May-Grünwald-Giemsa stain. Bone marrow smear — 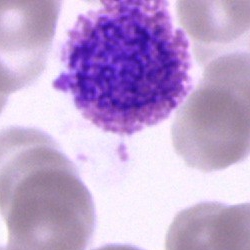

An eosinophilic granulocyte.